Bone marrow smear; 40× objective, oil immersion; field centered on one cell: 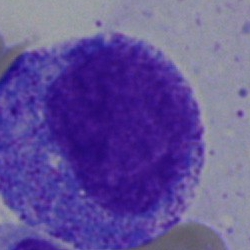
This is a progranulocyte.